Bone marrow aspirate smear; 40× oil immersion
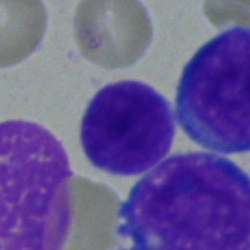
Cell: blast.